Bone marrow smear
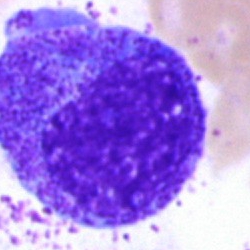

Q: What is shown here?
A: It is a myelocyte.